Bone marrow smear — 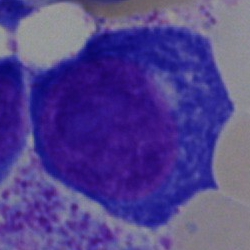

Specimen: bone marrow smear.
Cell: pronormoblast.
Lineage: erythroid.